Peripheral blood smear:
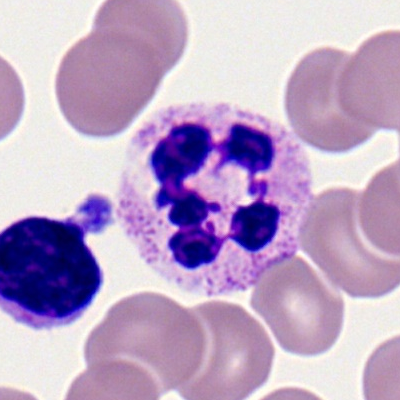 The cell shown is a segmented neutrophil.